Image size 250×250 · field centered on one cell · bone marrow smear
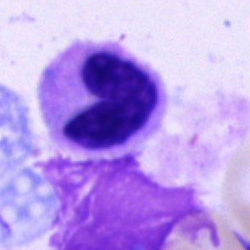 Cell at the center identified as a neutrophil (band).